Bone marrow smear.
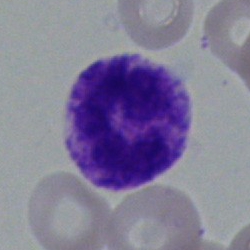Showing a neutrophil (segmented).